Bone marrow smear.
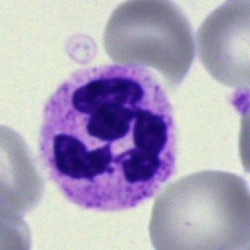 {"cell_type": "segmented neutrophil"}